Peripheral blood smear:
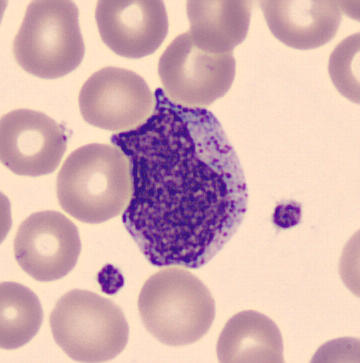Q: What is shown here?
A: It is a myelocyte.